Bone marrow smear. May-Grünwald-Giemsa/Pappenheim stain. Single-cell crop.
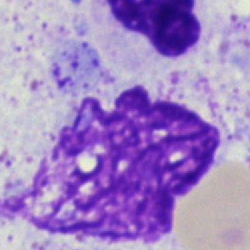
Q: What is shown here?
A: This is an artifact.